Bone marrow smear — 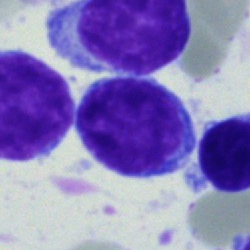 Impression → lymphocyte.